Bone marrow smear
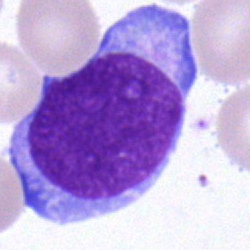
A blast.